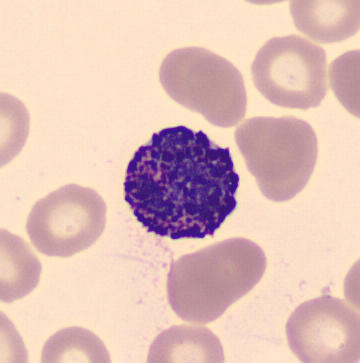

A basophilic granulocyte.

Peripheral blood film.